Peripheral blood film. Single-cell crop.
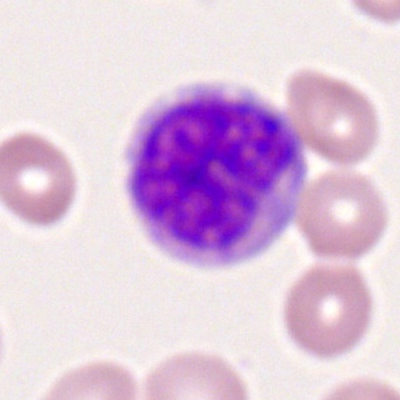Morphological class — monocyte.